40× oil immersion · bone marrow smear · cell of interest centered in the field:
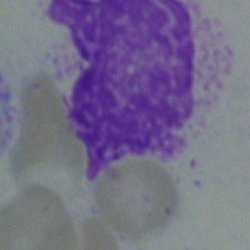

Cell: artifact.